Bone marrow aspirate smear
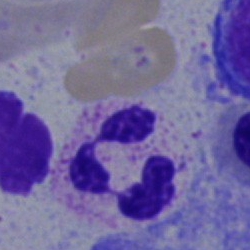 A neutrophil (segmented).